Bone marrow aspirate smear
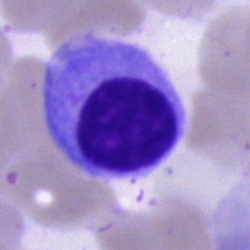Specimen: bone marrow smear.
Morphological class: unidentifiable cell.